Bone marrow aspirate smear.
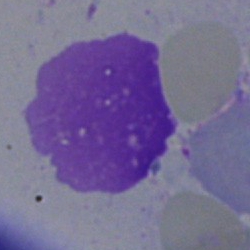Q: What is shown here?
A: Artifact.